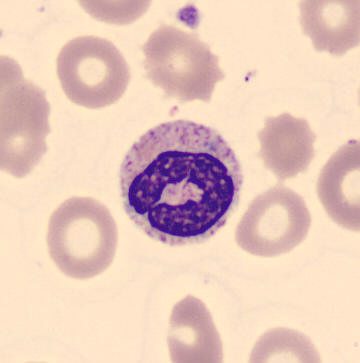360×363; peripheral blood film; May Grünwald-Giemsa stain.
Impression — band neutrophil.